Peripheral blood film
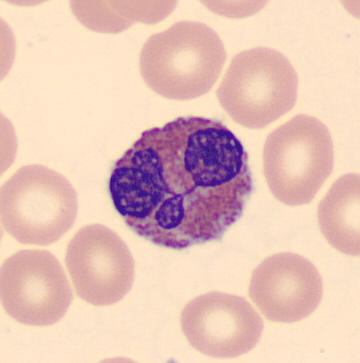
Cell type — eosinophil.